Bone marrow smear:
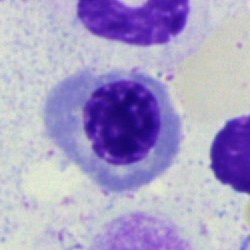 Q: Which cell type is shown here?
A: This is a nucleated red blood cell.